Bone marrow aspirate smear:
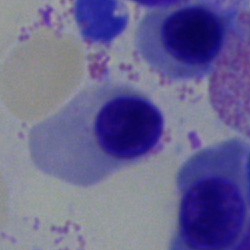Classification = nucleated red cell.